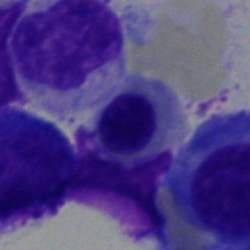

Cell = normoblast.